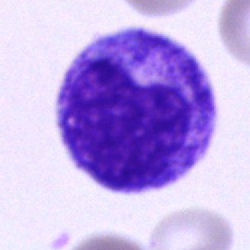Q: What cell is this?
A: A promyelocyte.